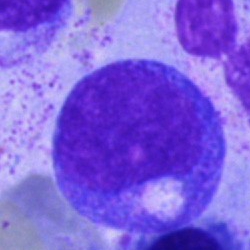{"cell_type": "progranulocyte", "lineage": "myeloid"}